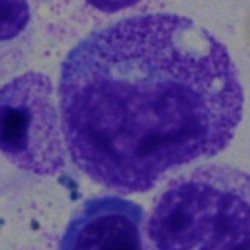 Specimen: bone marrow smear.
Morphological class: myelocyte.
Lineage: myeloid.